Bone marrow aspirate smear · image size 250×250: 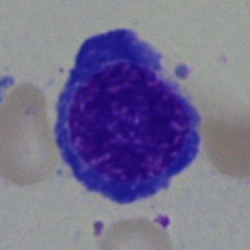
Cell: normoblast.